Bone marrow aspirate smear
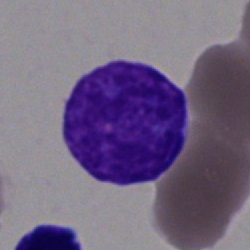 Blast.